Bone marrow aspirate smear; MGG-stained:
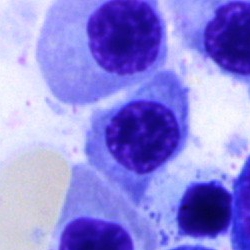 Specimen: bone marrow smear.
Classification: erythroblast.